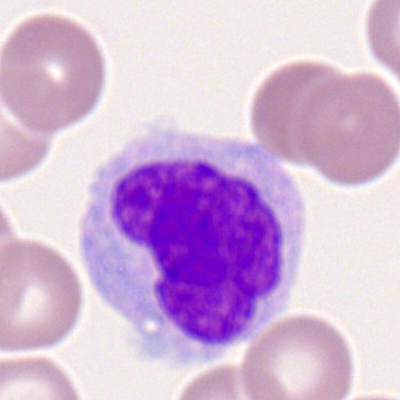 The morphological class is monocyte.